Peripheral blood smear — 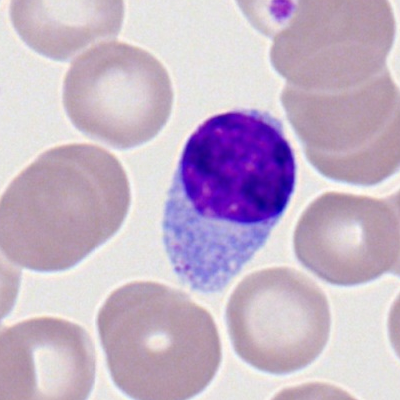
The cell shown is a lymphocyte.